Bone marrow smear
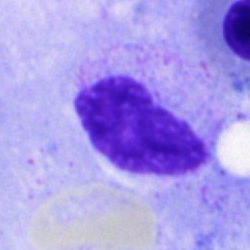The classification is artifact.